Bone marrow aspirate smear: 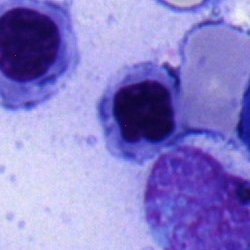 An erythroblast.